Bone marrow aspirate smear
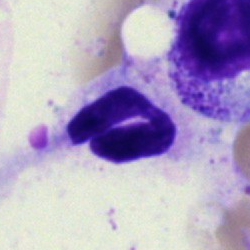 This is an artifact.